Peripheral blood film. Romanowsky-stained. 400×400 px:
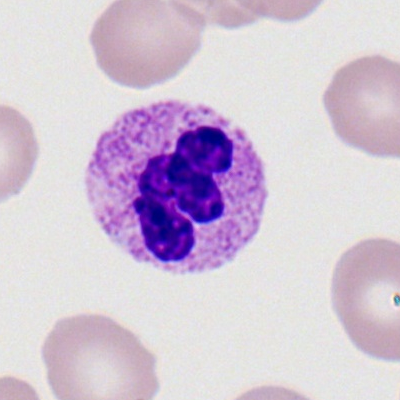

Q: What cell is this?
A: A segmented neutrophil.